250×250 · bone marrow smear · cropped around one cell: 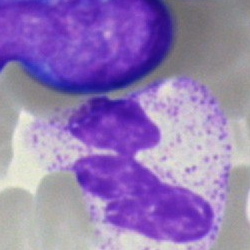 Impression — band-form neutrophil.